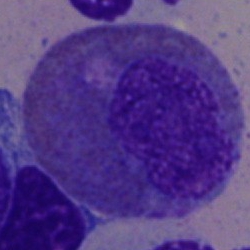
Morphological class = eosinophilic granulocyte.